250 by 250 pixels. Bone marrow smear:
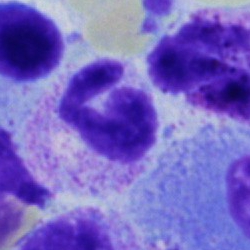 Q: What type of cell is this?
A: Polymorphonuclear neutrophil.